Image size 250×250. Bone marrow smear. Cropped around one cell:
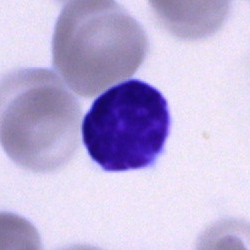Showing a lymphocyte.